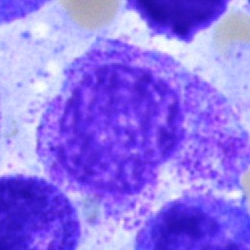Bone marrow smear showing an artefact.